Peripheral blood smear. 100× objective, oil immersion
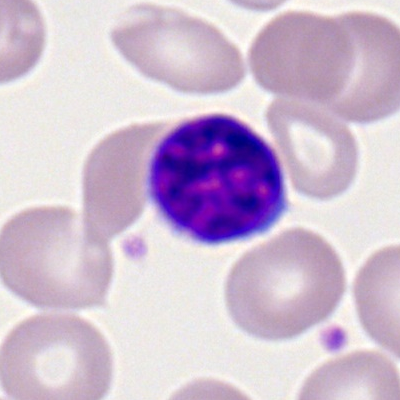 Lymphocyte.